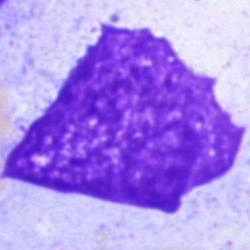Impression — artefact.